Bone marrow smear; single-cell crop:
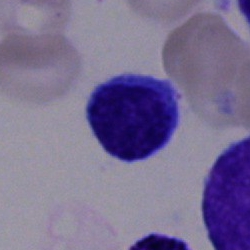Cell at the center identified as a lymphocyte.